Bone marrow aspirate smear: 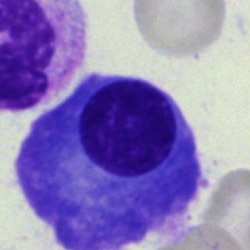

Morphology consistent with a plasma cell.